Bone marrow smear: 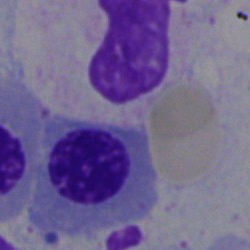
Cell type — nucleated red blood cell.